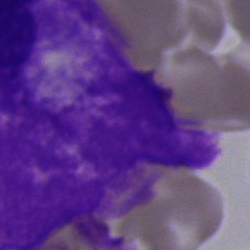

An artefact on a bone marrow smear.